Bone marrow aspirate smear
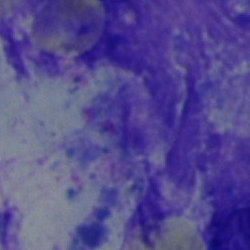

The classification is artifact.